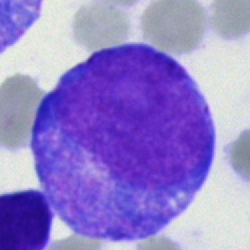

The cell type is promyelocyte.